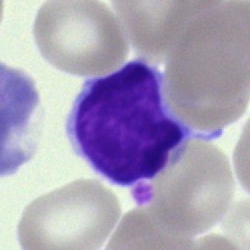
The cell shown is a lymphocyte.